Bone marrow aspirate smear — 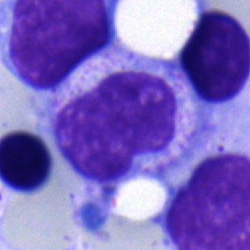

The classification is neutrophil (band).